Single-cell crop · bone marrow aspirate smear — 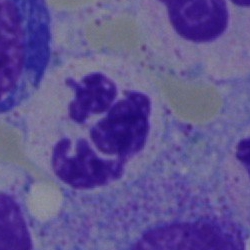

Cell type = segmented neutrophil.